Bone marrow smear; image size 250×250: 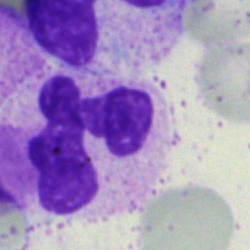
The classification is neutrophil (segmented).